Cell of interest centered in the field · bone marrow aspirate smear · Pappenheim-stained
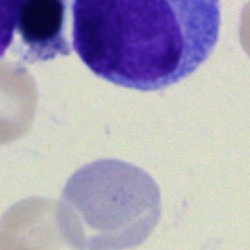 Q: What is shown here?
A: This is an artifact.